Bone marrow aspirate smear — 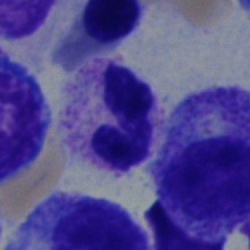

Impression — neutrophil (segmented).